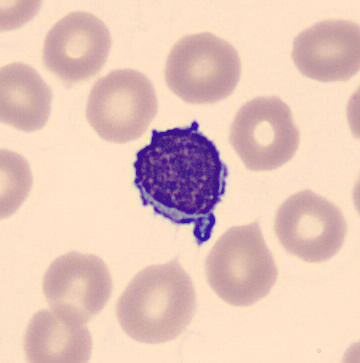Peripheral blood smear. Cell of interest centered in the field. Q: What cell is this?
A: A lymphocyte.